Single-cell crop. Bone marrow smear:
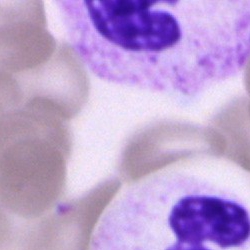

Impression — unidentifiable cell.